250×250 px; bone marrow smear: 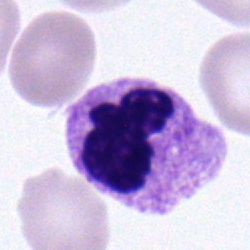

Morphology consistent with a polymorphonuclear neutrophil.